Bone marrow smear; 250×250 px — 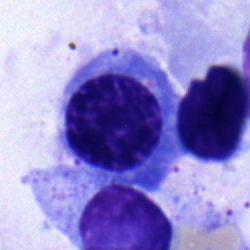 Impression — nucleated red cell.